Bone marrow aspirate smear
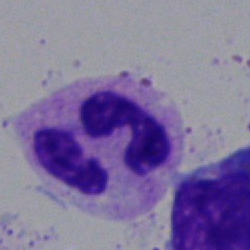

Impression → neutrophil (segmented).